Bone marrow smear.
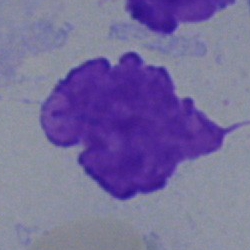

Cell — artefact.